Peripheral blood film:
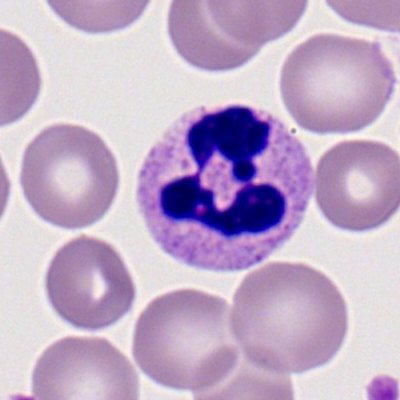 Impression → neutrophil (segmented).